Bone marrow aspirate smear:
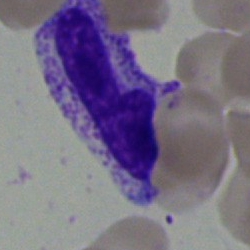

Specimen: bone marrow aspirate smear.
Cell: stab cell.
Lineage: myeloid.